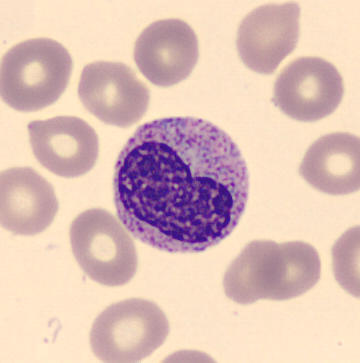Identified as a metamyelocyte.